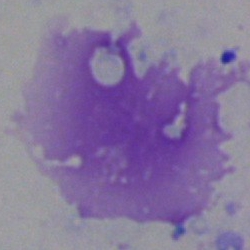 Specimen: bone marrow smear.
Cell: artifact.